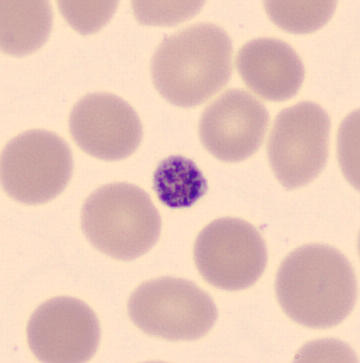
Preparation: Peripheral blood film.

{"cell_type": "platelet"}